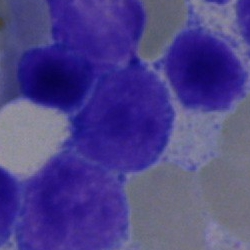Morphological class = lymphocyte.